Bone marrow aspirate smear.
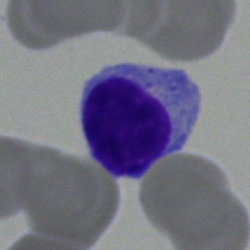

This is a lymphocyte.